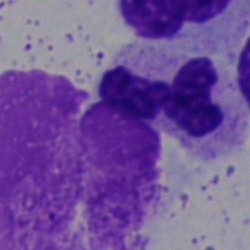
Cell type — polymorphonuclear neutrophil.